Bone marrow smear:
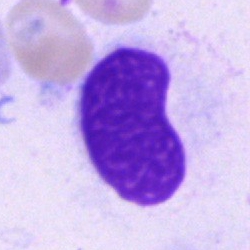

Q: What is shown here?
A: This is an artifact.